Bone marrow smear
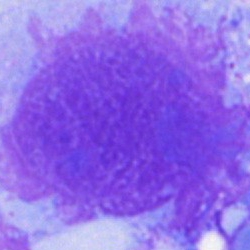
This is an artefact.